Bone marrow smear — 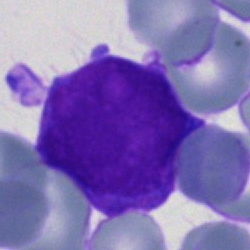

Q: Which cell type is shown here?
A: This is a blast.